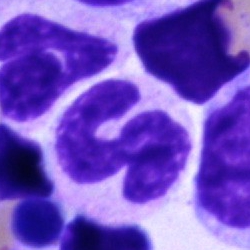 Morphology consistent with a neutrophil (band).